Bone marrow smear. May-Grünwald-Giemsa stain. Cell of interest centered in the field
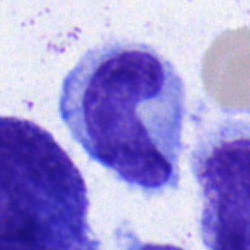 A neutrophil (band).